Brightfield, 40× oil-immersion objective. Bone marrow aspirate smear
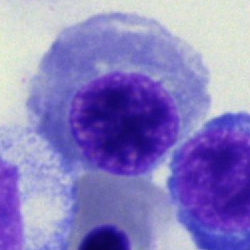
An erythroblast.